Bone marrow smear.
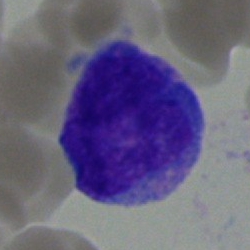Classification: blast cell.